Bone marrow smear
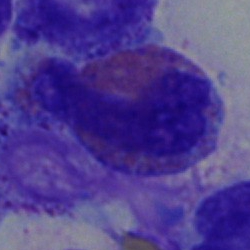Morphology → eosinophilic granulocyte.